Bone marrow smear: 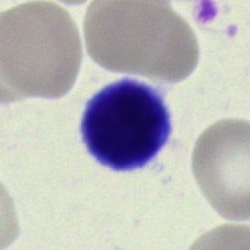The cell shown is a lymphocyte.